Field centered on one cell · brightfield microscopy, 40× oil immersion · bone marrow aspirate smear: 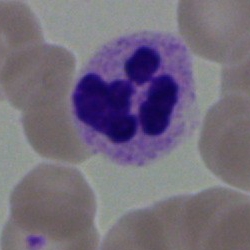Impression — segmented neutrophil.